Bone marrow aspirate smear. Brightfield microscopy, 40× oil immersion:
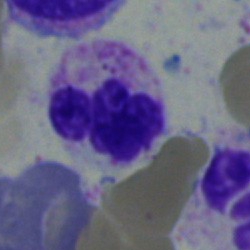

{"cell_type": "neutrophil (segmented)", "lineage": "myeloid"}